Bone marrow aspirate smear:
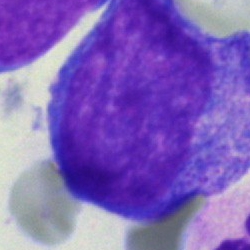
Impression — promyelocyte.